MGG-stained; bone marrow smear:
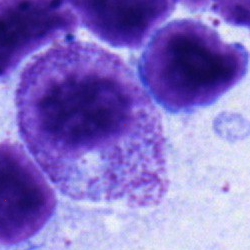 A myelocyte.